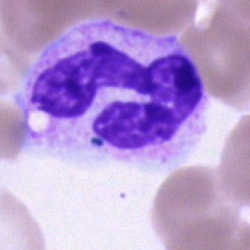

Morphology → polymorphonuclear neutrophil.